Image size 250×250; bone marrow smear; 40× oil immersion.
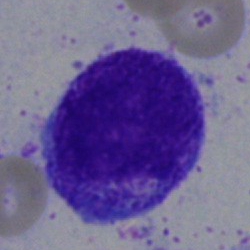 Q: Which cell type is shown here?
A: A myelocyte.